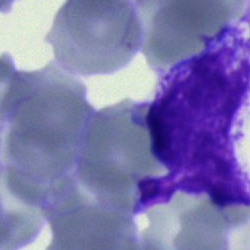

Cell = artifact.